Bone marrow smear
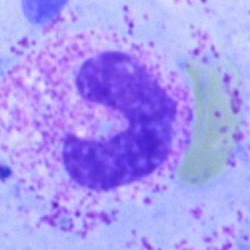Cell = band neutrophil.